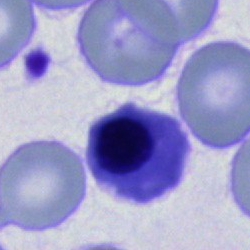
Cell = nucleated red blood cell.